Peripheral blood film:
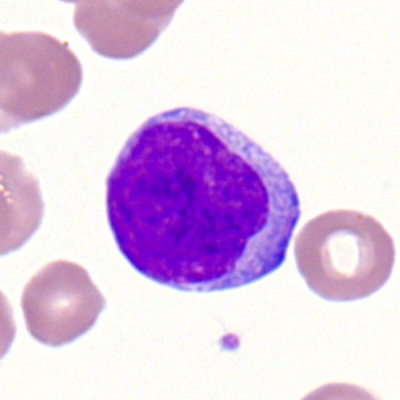Myeloblast.